Bone marrow aspirate smear; MGG-stained — 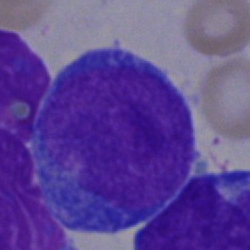
Q: Which cell type is shown here?
A: This is a blast.